Bone marrow aspirate smear. Cell of interest centered in the field. MGG-stained
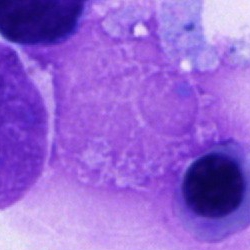Specimen: bone marrow smear.
Morphological class: artefact.